Bone marrow smear: 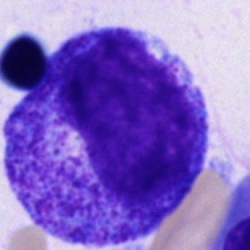

Specimen: bone marrow smear.
Cell type: progranulocyte.
Lineage: myeloid.